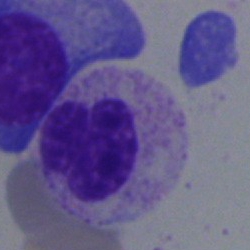

Classification — band neutrophil.